Bone marrow smear: 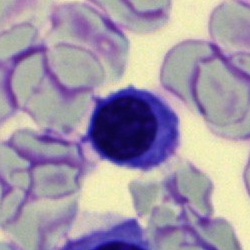Q: What type of cell is this?
A: A normoblast.